Bone marrow aspirate smear
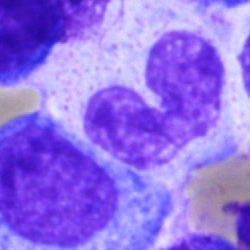

Cell type — stab cell.